Bone marrow aspirate smear; Pappenheim-stained.
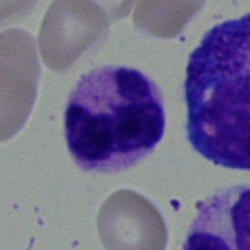

Cell type: neutrophil (segmented).